250 by 250 pixels; bone marrow smear — 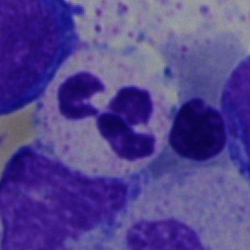

Cell type = segmented neutrophil.